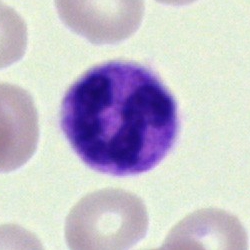

Specimen: bone marrow aspirate smear.
Cell: neutrophil (segmented).
Lineage: myeloid.